Bone marrow aspirate smear
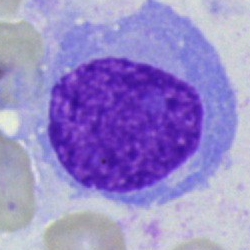Q: What cell is this?
A: This is a monocyte.